Pappenheim-stained; brightfield microscopy, 40× oil immersion; bone marrow aspirate smear: 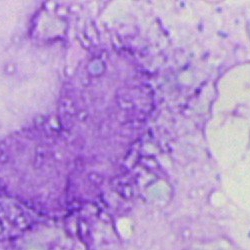Cell type — artifact.